Bone marrow smear.
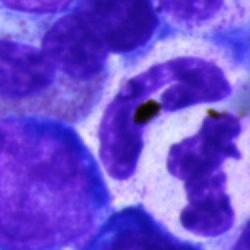 Impression — segmented neutrophil.